Peripheral blood film
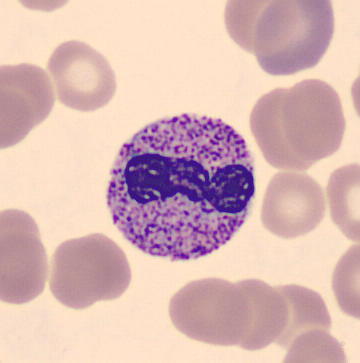Specimen: peripheral blood film.
Cell type: stab cell.
Lineage: myeloid.